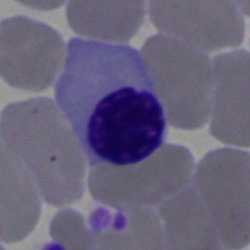A nucleated red cell.